Bone marrow smear; 250×250 px: 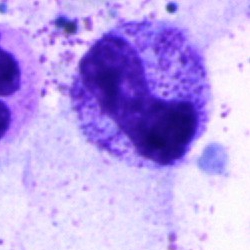 Showing a neutrophil (band).